Brightfield, 40× oil-immersion objective · bone marrow smear · Pappenheim-stained:
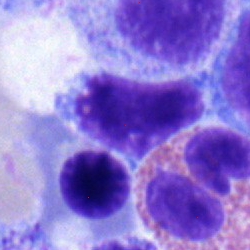Q: What is the morphological classification of this cell?
A: It is a lymphocyte.